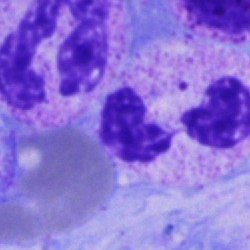
Morphological class — polymorphonuclear neutrophil.